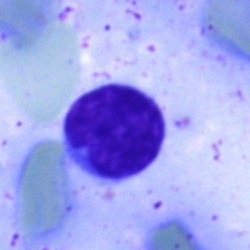

Morphology — lymphocyte.